Bone marrow aspirate smear — 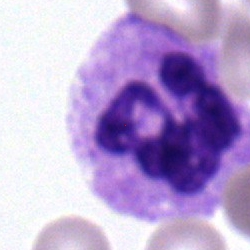

Specimen: bone marrow aspirate smear.
Cell: segmented neutrophil.